Peripheral blood film · 400×400 px · M8 digital microscope (Precipoint), 100× oil immersion: 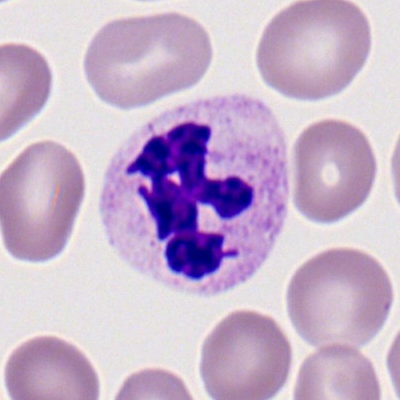 {"cell_type": "neutrophil (segmented)", "lineage": "myeloid"}